Bone marrow smear:
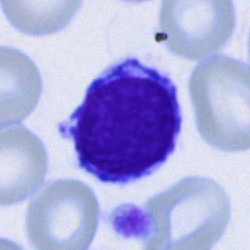

The cell shown is a lymphocyte.